40× oil immersion · bone marrow aspirate smear
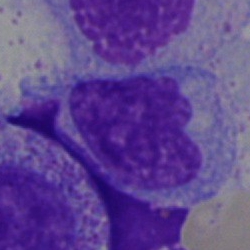Classification = monocyte.